250×250. Bone marrow smear
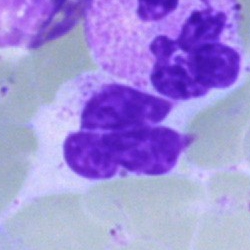Q: What is shown here?
A: It is an artefact.